Bone marrow aspirate smear · cell of interest centered in the field
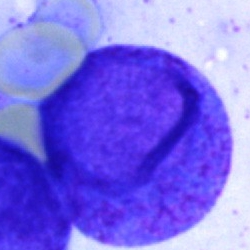

Q: What cell is this?
A: Progranulocyte.